Bone marrow smear.
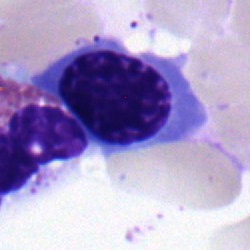 Specimen: bone marrow smear.
Morphological class: nucleated red blood cell.
Lineage: erythroid.